Brightfield microscopy, 40× oil immersion. Bone marrow smear. Field centered on one cell:
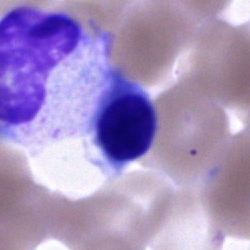
This is an unidentifiable cell.